May-Grünwald-Giemsa/Pappenheim stain. 250×250 px. Bone marrow aspirate smear.
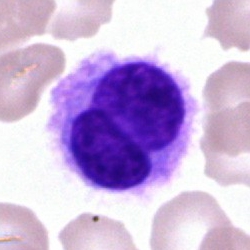 {"cell_type": "hairy cell", "lineage": "lymphoid"}